250×250; bone marrow aspirate smear
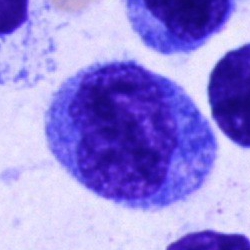 Cell = blast.